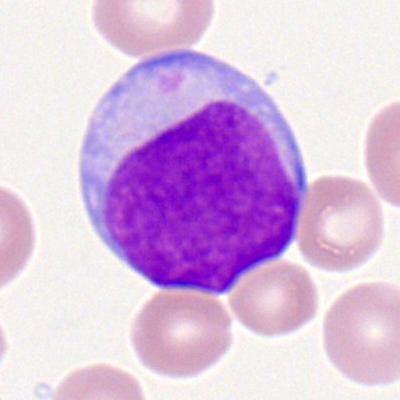

The cell shown is a myeloblast.